Image size 400×400; peripheral blood smear; cell of interest centered in the field.
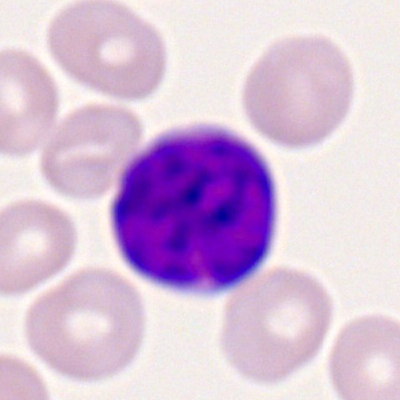 The cell shown is a myeloblast.